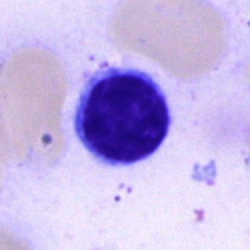
{"cell_type": "lymphocyte", "lineage": "lymphoid"}